Bone marrow aspirate smear: 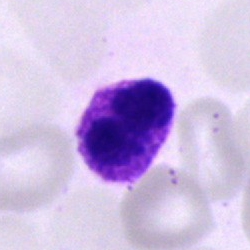

Cell at the center identified as a basophil.